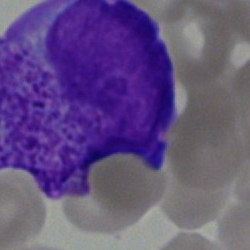
Impression — blast.